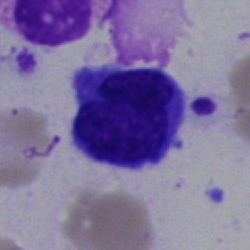 Single-cell crop from a bone marrow smear: lymphocyte.